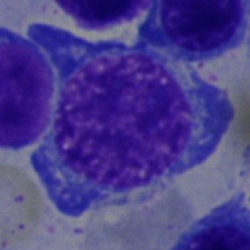 A normoblast on a bone marrow smear.